Bone marrow aspirate smear · 250×250 px.
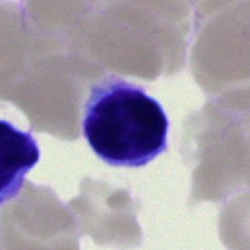 A lymphocyte.